Bone marrow smear — 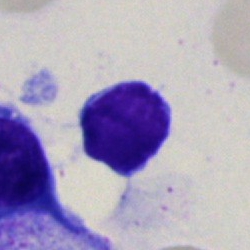

Classification — lymphocyte.